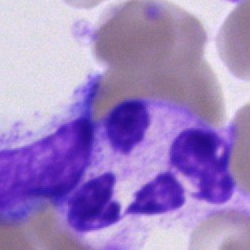

A segmented neutrophil.